Peripheral blood film: 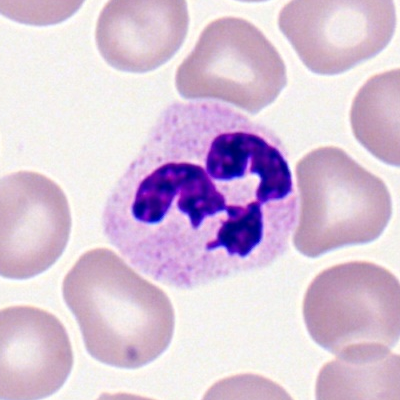
Cell: neutrophil (segmented).